Bone marrow smear
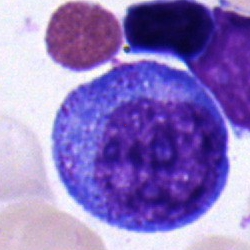

Cell at the center identified as a progranulocyte.